Bone marrow aspirate smear:
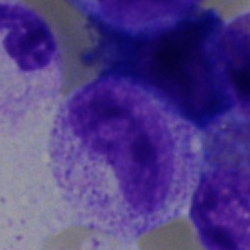
Showing a neutrophil (band).